MGG-stained; bone marrow smear; cropped around one cell
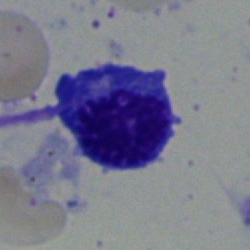Cell = nucleated red cell.